Peripheral blood smear
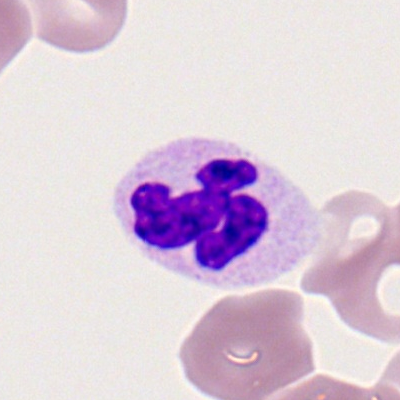

The cell is neutrophil (segmented).